Bone marrow smear — 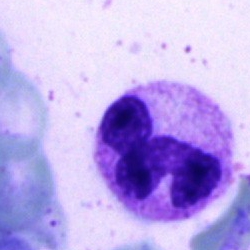 Neutrophil (segmented).